250×250 · bone marrow aspirate smear · cell of interest centered in the field:
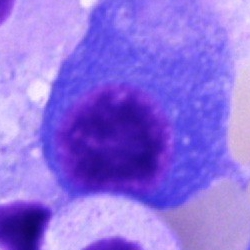
{"cell_type": "plasma cell", "lineage": "lymphoid"}